Bone marrow aspirate smear: 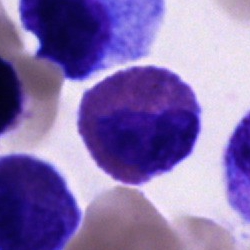
Morphology consistent with an eosinophil.